Bone marrow aspirate smear; brightfield microscopy, 40× oil immersion: 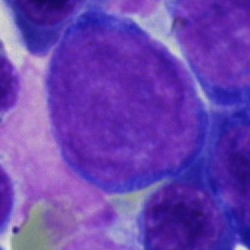

Impression → proerythroblast.